Cropped around one cell. Peripheral blood film.
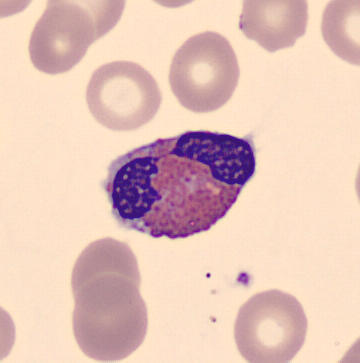

Eosinophilic granulocyte.